Brightfield microscopy, 40× oil immersion · MGG-stained · bone marrow aspirate smear.
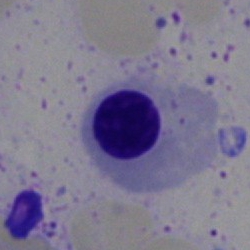 Q: Which cell type is shown here?
A: It is an erythroblast.